Bone marrow smear.
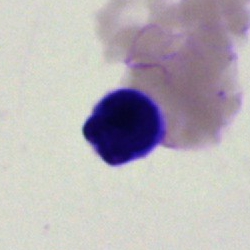 The morphological class is artefact.